Bone marrow smear — 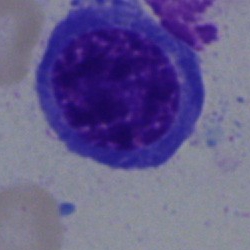
Q: Identify the cell.
A: An erythroblast.